Bone marrow smear — 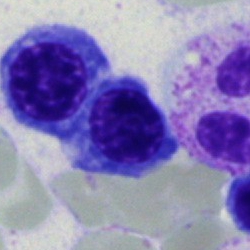The classification is nucleated red cell.